Bone marrow smear; 40× oil immersion; image size 250×250 — 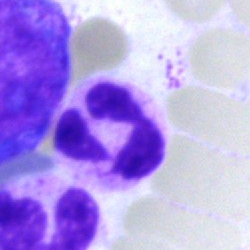
Cell = neutrophil (segmented).